Bone marrow smear; brightfield microscopy, 40× oil immersion; cell of interest centered in the field — 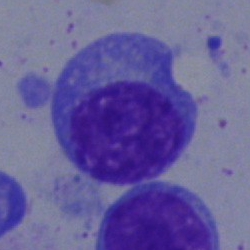
Morphology consistent with a plasma cell.